Bone marrow smear · cropped around one cell: 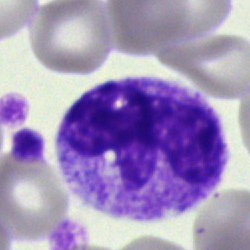
Morphology consistent with a segmented neutrophil.